Bone marrow aspirate smear: 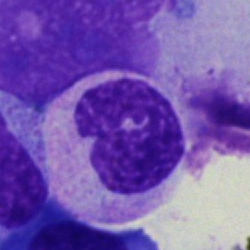 Morphology consistent with a polymorphonuclear neutrophil.